40× oil immersion; 250×250 px; bone marrow aspirate smear: 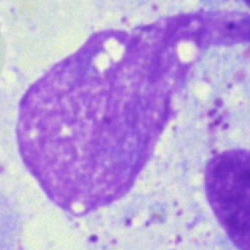
Q: What is shown here?
A: An artifact.